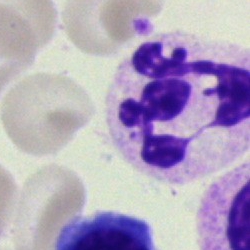Showing a neutrophil (segmented).